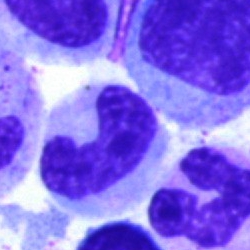
Cell — neutrophil (band).